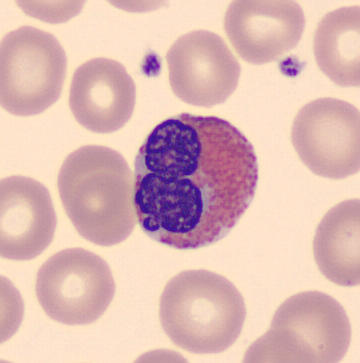
Identified as an eosinophil.

Image: Peripheral blood film.